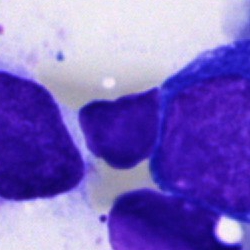

Morphology consistent with an artefact.